Bone marrow aspirate smear: 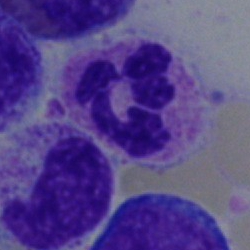
The morphological class is neutrophil (segmented).